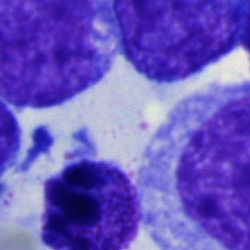 Classification = artefact.